Bone marrow aspirate smear — 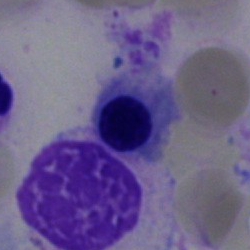
Normoblast.